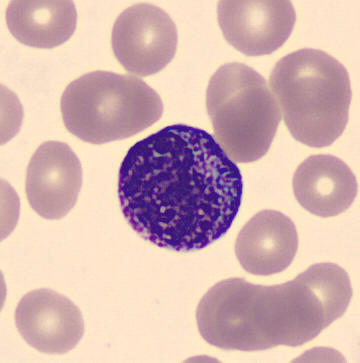
Q: Identify the cell.
A: This is a myelocyte.

Acquisition: Peripheral blood smear.